Bone marrow aspirate smear: 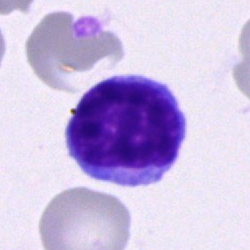
The cell shown is a lymphocyte.